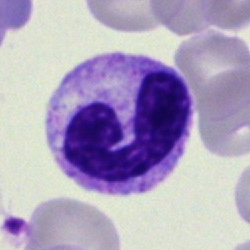

Morphology consistent with a neutrophil (segmented).